40× objective, oil immersion; bone marrow aspirate smear.
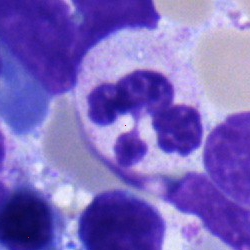 Specimen: bone marrow smear.
Cell type: neutrophil (segmented).